Peripheral blood smear — 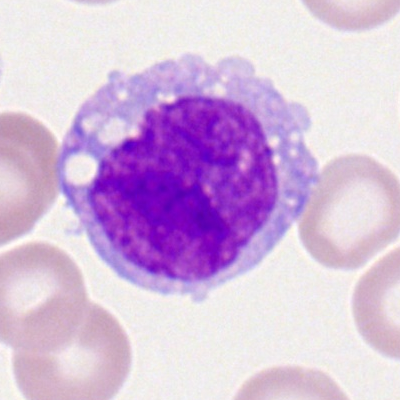 Morphological class — monocyte.